Peripheral blood film: 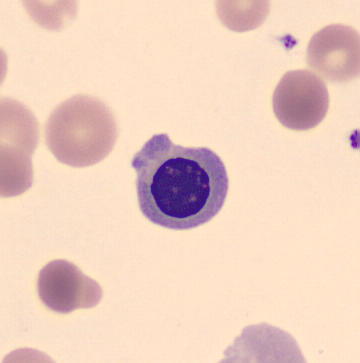

Cell type = nucleated red cell.